Peripheral blood film: 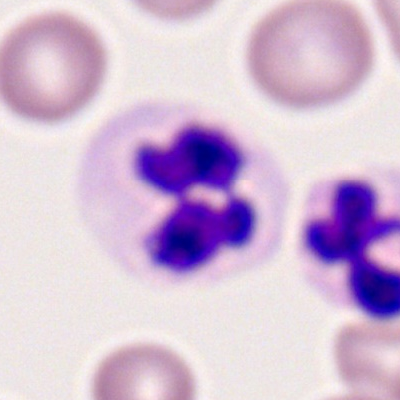A segmented neutrophil.